Peripheral blood smear · 400 by 400 pixels:
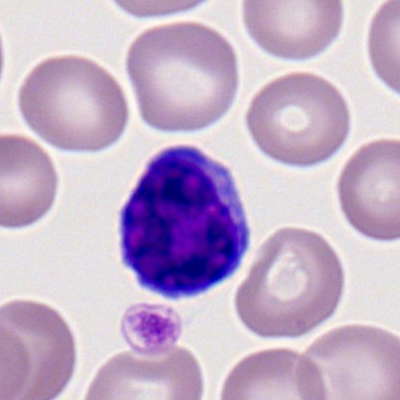

This is a typical lymphocyte.